Bone marrow smear:
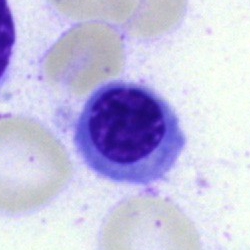 Impression → nucleated red blood cell.